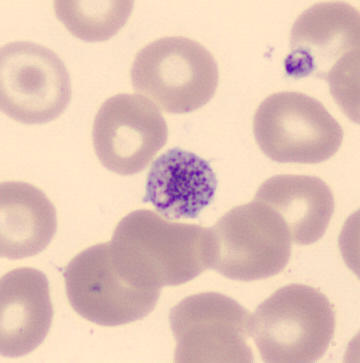
Acquisition: MGG stain. Peripheral blood smear. CellaVision DM96 digital cell image. Impression — platelet.